Bone marrow aspirate smear: 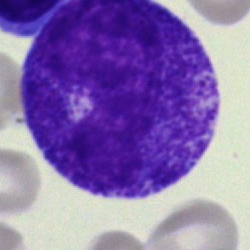

Morphology — progranulocyte.